Bone marrow aspirate smear.
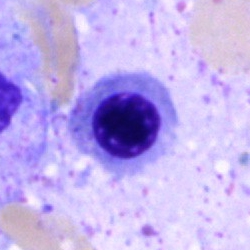Q: What is the morphological classification of this cell?
A: This is a nucleated red blood cell.